Bone marrow aspirate smear · MGG-stained:
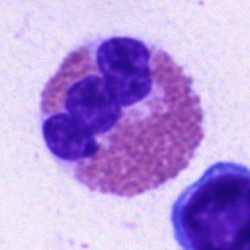
This is an eosinophilic granulocyte.